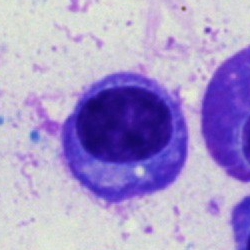The morphological class is plasmacyte.